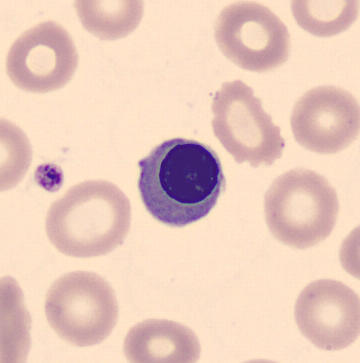Q: Identify the cell.
A: This is a nucleated red blood cell.